Bone marrow smear · brightfield microscopy, 40× oil immersion · 250×250 px
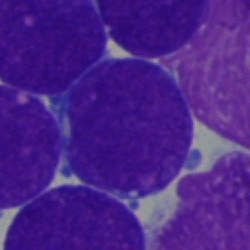

Q: Which cell type is shown here?
A: Blast cell.